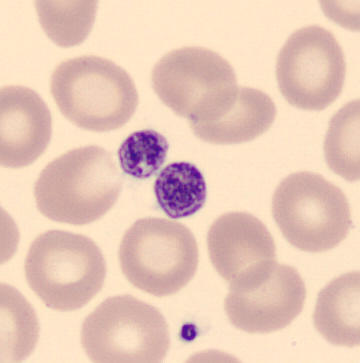 Platelet.